Bone marrow smear.
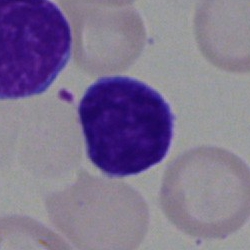

Cell = lymphocyte.